Bone marrow smear — 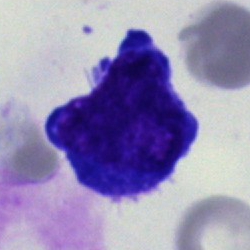
The morphological class is nucleated red cell.